Bone marrow aspirate smear: 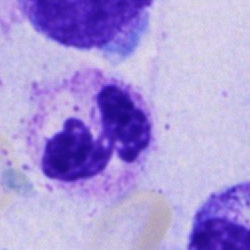Q: What is shown here?
A: Segmented neutrophil.